Bone marrow aspirate smear; 250 by 250 pixels.
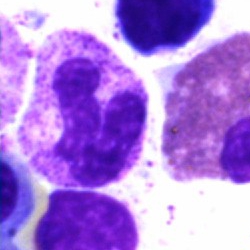

Segmented neutrophil.